Bone marrow aspirate smear; 250 by 250 pixels: 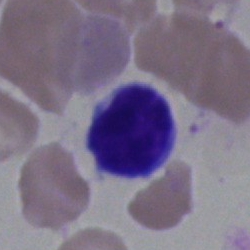 Morphology → lymphocyte.